Bone marrow smear
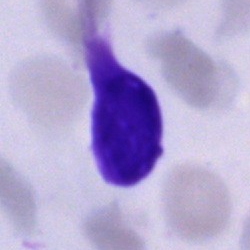Specimen: bone marrow aspirate smear.
Classification: artifact.